Bone marrow aspirate smear — 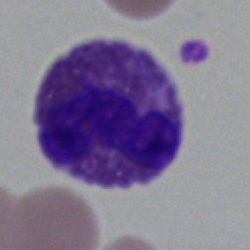

Showing a neutrophil (segmented).